Bone marrow smear; 250×250.
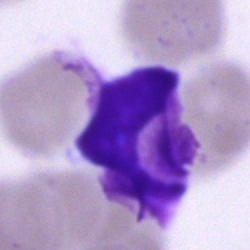

Specimen: bone marrow aspirate smear.
Cell type: artifact.